Bone marrow aspirate smear — 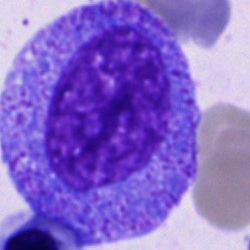 Specimen: bone marrow aspirate smear.
Cell type: promyelocyte.
Lineage: myeloid.